250×250 px; bone marrow aspirate smear; May-Grünwald-Giemsa/Pappenheim stain: 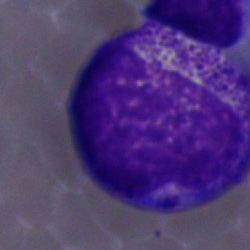

Q: Identify the cell.
A: Metamyelocyte.